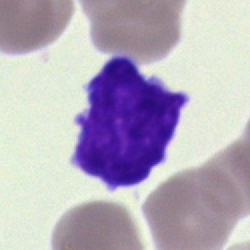Q: Identify the cell.
A: Lymphocyte.